Bone marrow aspirate smear. 250×250 px. Cropped around one cell:
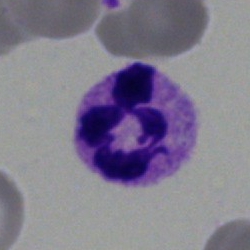Specimen: bone marrow smear.
Classification: neutrophil (segmented).
Lineage: myeloid.